May-Grünwald-Giemsa stain · image size 250×250 · bone marrow aspirate smear — 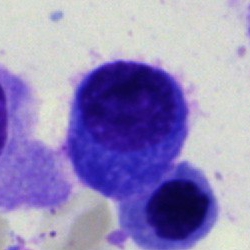 A plasma cell.